Bone marrow aspirate smear:
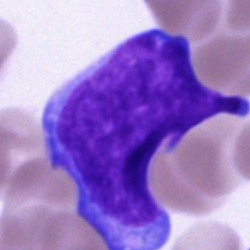
Showing a blast cell.